Bone marrow smear: 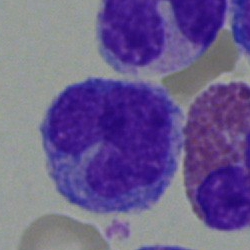
Q: Identify the cell.
A: A monocyte.